Bone marrow smear.
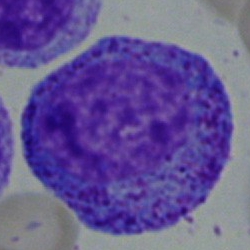{"cell_type": "promyelocyte"}